Bone marrow smear · Pappenheim-stained:
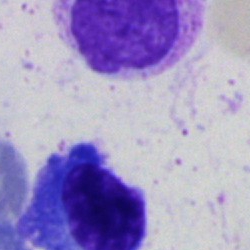

Cell type = artifact.